Brightfield microscopy, 40× oil immersion. Bone marrow smear:
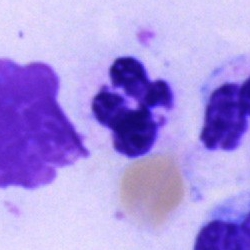

Q: Identify the cell.
A: This is a neutrophil (segmented).